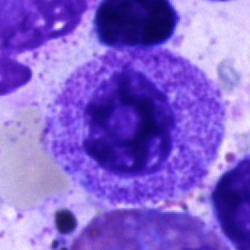 Q: Identify the cell.
A: Progranulocyte.